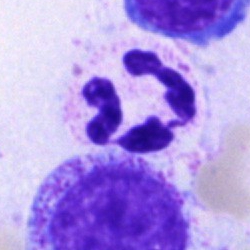

{"cell_type": "polymorphonuclear neutrophil", "lineage": "myeloid"}